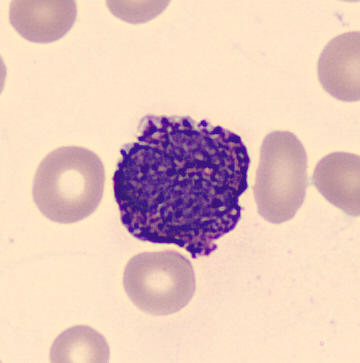 The cell is basophilic granulocyte.